Bone marrow smear · May-Grünwald-Giemsa/Pappenheim stain · cropped around one cell.
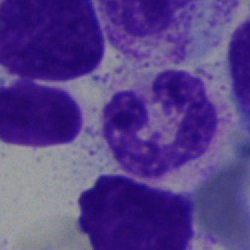
Impression — segmented neutrophil.